Bone marrow aspirate smear:
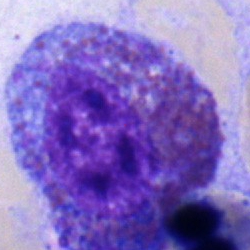
Q: Which cell type is shown here?
A: Eosinophil.